Bone marrow smear
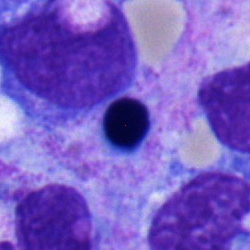
Cell = nucleated red cell.